250×250 px · bone marrow aspirate smear
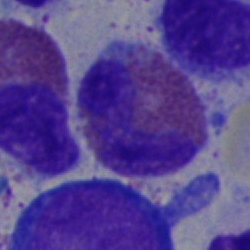

Cell type: eosinophilic granulocyte.